Romanowsky-stained; 400 by 400 pixels; peripheral blood film — 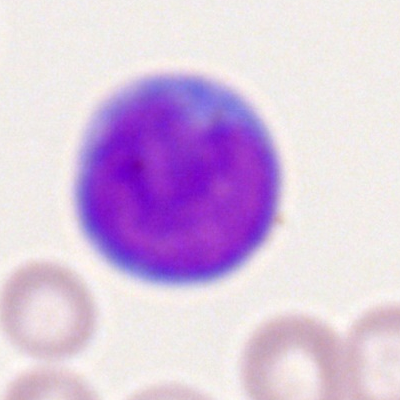

Showing a myeloid blast.